Bone marrow smear — 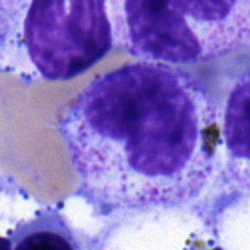
The classification is metamyelocyte.